40× objective, oil immersion. Bone marrow smear:
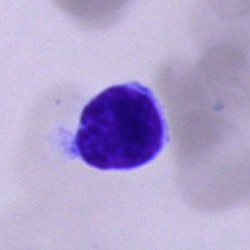
Cell — lymphocyte.